250×250; bone marrow aspirate smear: 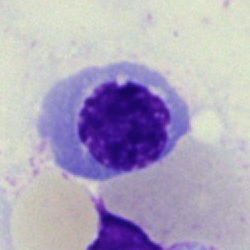
Q: Which cell type is shown here?
A: A nucleated red blood cell.